Bone marrow aspirate smear — 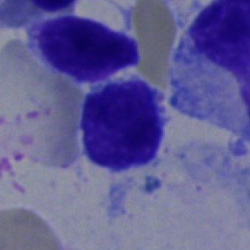Morphology — lymphocyte.